Peripheral blood film — 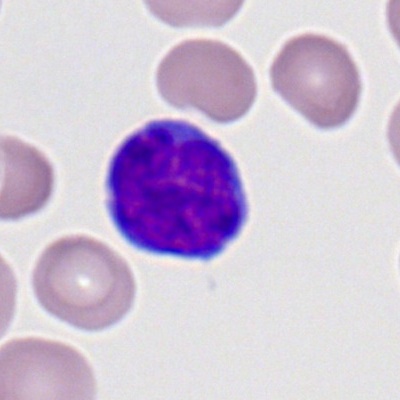

The cell shown is a typical lymphocyte.